Bone marrow aspirate smear. 250×250 px:
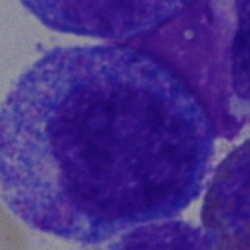
Showing a progranulocyte.